40× oil immersion · bone marrow aspirate smear:
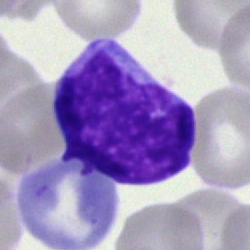
A blast.